Bone marrow smear — 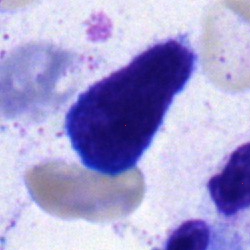
Q: What is the morphological classification of this cell?
A: A lymphocyte.